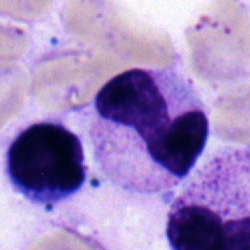Q: Which cell type is shown here?
A: It is a stab cell.